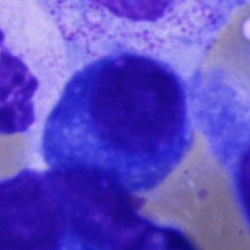 Bone marrow smear showing a plasma cell.